250 by 250 pixels. Bone marrow smear.
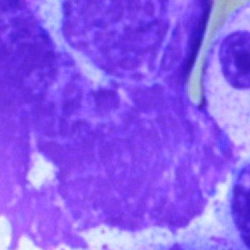Morphological class = artifact.